250×250 px. Bone marrow smear
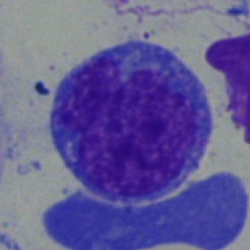Q: Identify the cell.
A: This is a blast cell.